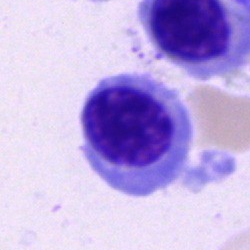 Q: What type of cell is this?
A: This is an erythroblast.